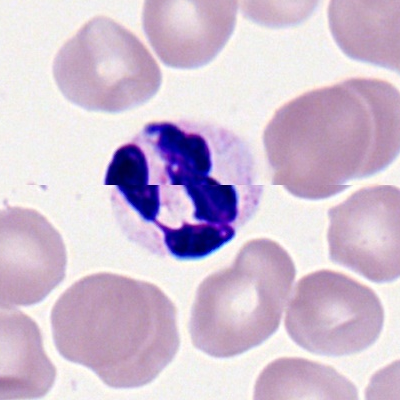

A neutrophil (segmented).